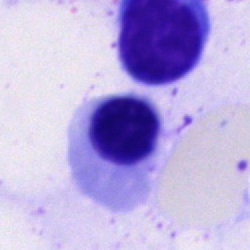

Specimen: bone marrow aspirate smear.
Cell: nucleated red blood cell.
Lineage: erythroid.